May-Grünwald-Giemsa stain; bone marrow aspirate smear
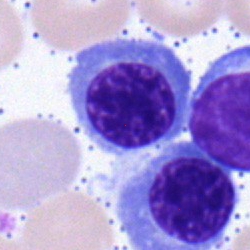

The classification is normoblast.